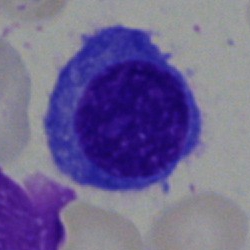
Specimen: bone marrow aspirate smear.
Morphological class: plasmacyte.